MGG-stained. Bone marrow smear
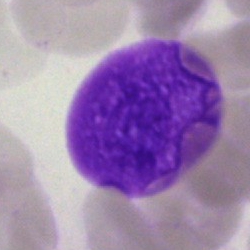

This is an artifact.